Bone marrow aspirate smear.
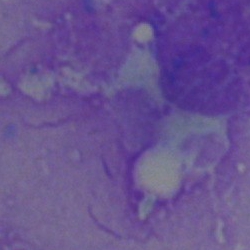 Morphology → artifact.